Bone marrow aspirate smear.
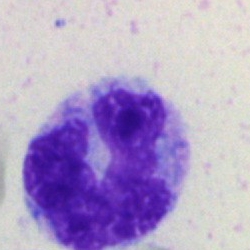Specimen: bone marrow aspirate smear.
Cell type: monocyte.